Bone marrow aspirate smear. Cropped around one cell. Brightfield microscopy, 40× oil immersion
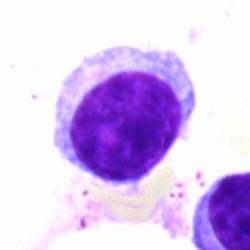

Q: Which cell type is shown here?
A: It is a lymphocyte.